250 by 250 pixels. Bone marrow aspirate smear
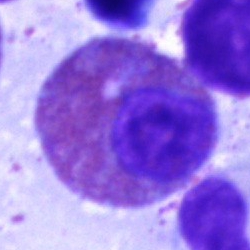
Eosinophilic granulocyte.